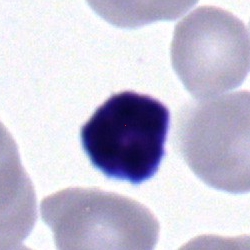
Morphology — lymphocyte.